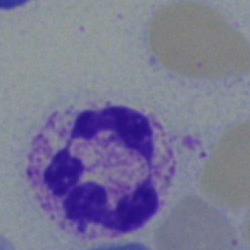
Morphology consistent with a polymorphonuclear neutrophil.